Bone marrow aspirate smear; MGG-stained; 40× objective, oil immersion: 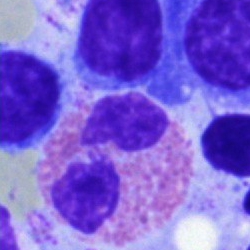This is an eosinophil.